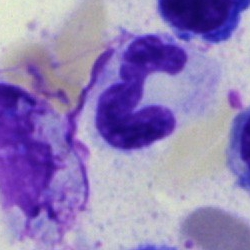
Cell — polymorphonuclear neutrophil.